Single-cell crop. 40× objective, oil immersion. Bone marrow smear:
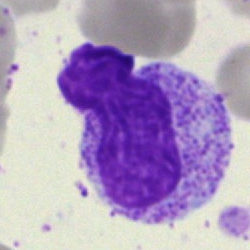 The morphological class is myelocyte.